Bone marrow aspirate smear: 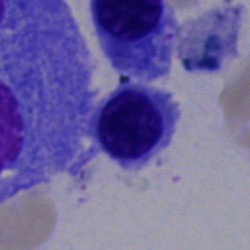 Cell = normoblast.